Bone marrow aspirate smear
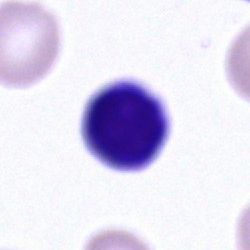
The cell shown is a lymphocyte.